Bone marrow aspirate smear. Brightfield microscopy, 40× oil immersion: 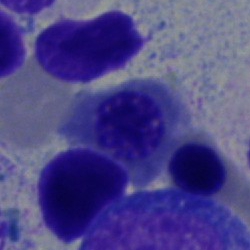The morphological class is normoblast.